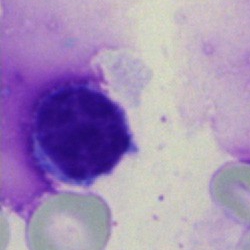Q: What type of cell is this?
A: It is a lymphocyte.